Brightfield microscopy, 40× oil immersion. Bone marrow smear — 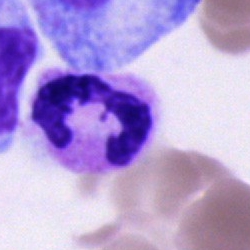

Cell type: polymorphonuclear neutrophil.